Bone marrow aspirate smear; brightfield, 40× oil-immersion objective; MGG-stained.
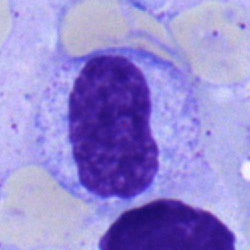Morphology — metamyelocyte.